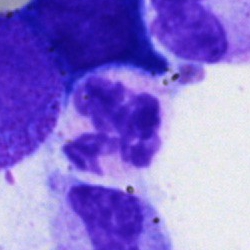

Q: Which cell type is shown here?
A: This is a polymorphonuclear neutrophil.